Bone marrow aspirate smear:
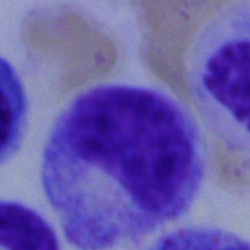
Classification: metamyelocyte.